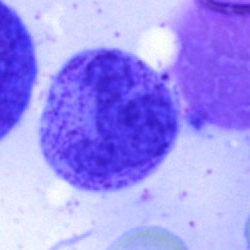

Q: What is shown here?
A: Segmented neutrophil.